Bone marrow aspirate smear:
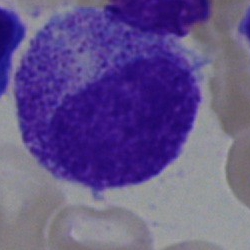
The cell type is myelocyte.